Bone marrow aspirate smear; May-Grünwald-Giemsa/Pappenheim stain — 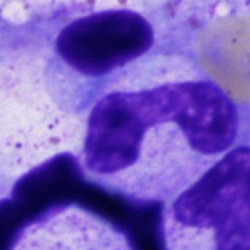 Morphological class: stab cell.